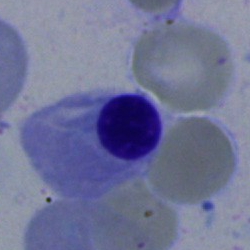
Bone marrow smear showing a nucleated red cell.